Brightfield microscopy, 40× oil immersion · bone marrow smear:
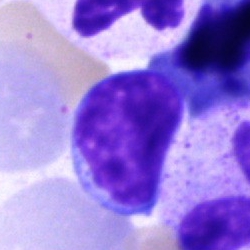 Q: What cell is this?
A: Lymphocyte.